Bone marrow aspirate smear.
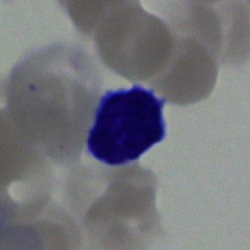The morphological class is lymphocyte.